May-Grünwald-Giemsa/Pappenheim stain · bone marrow smear — 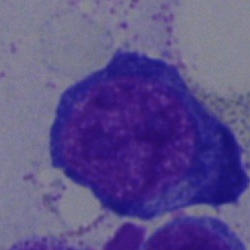

Morphology consistent with a proerythroblast.